May-Grünwald-Giemsa/Pappenheim stain. Field centered on one cell. Bone marrow aspirate smear: 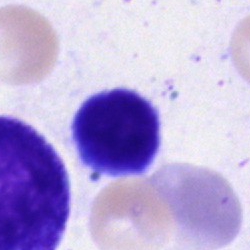 Morphological class — lymphocyte.